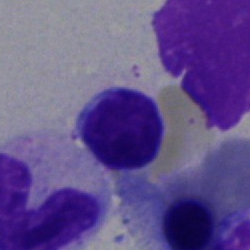

Bone marrow smear showing a lymphocyte.